Brightfield, 40× oil-immersion objective · image size 250×250 · bone marrow smear — 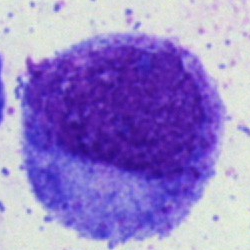
{"cell_type": "promyelocyte"}